Bone marrow smear:
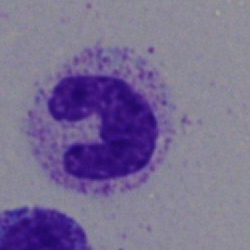
Morphology — neutrophil (segmented).